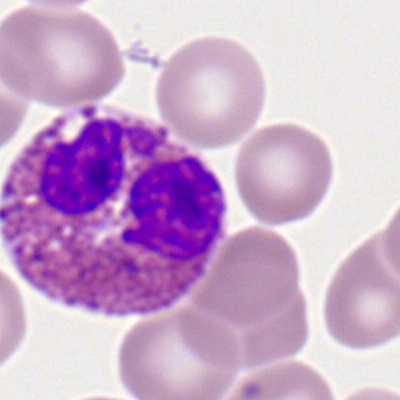

Peripheral blood film, cell at the center — eosinophilic granulocyte.